Bone marrow smear.
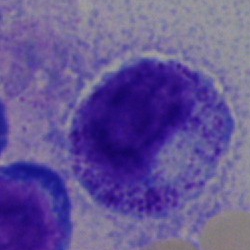
The morphological class is myelocyte.